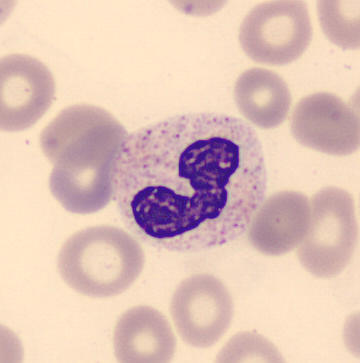Image: Peripheral blood smear.
Stab cell.